Bone marrow smear:
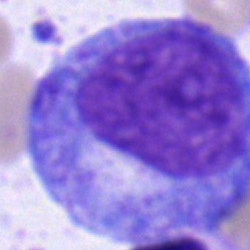
The cell type is progranulocyte.